Bone marrow smear · cropped around one cell:
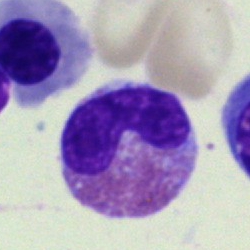
Impression → eosinophilic granulocyte.